Bone marrow aspirate smear: 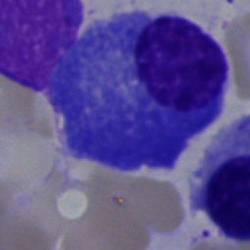
Classification: plasma cell.